Bone marrow aspirate smear.
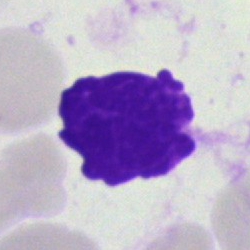
{"cell_type": "artifact"}